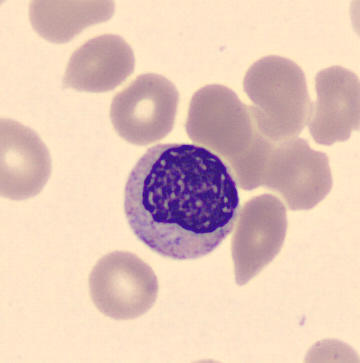

Image: Peripheral blood film. {"cell_type": "metamyelocyte", "lineage": "myeloid"}